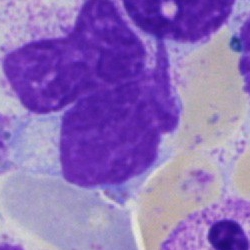

An artifact.